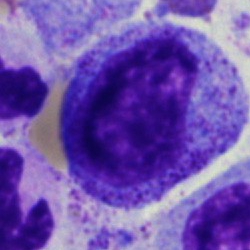

Q: Identify the cell.
A: It is a promyelocyte.